Peripheral blood smear · cell of interest centered in the field — 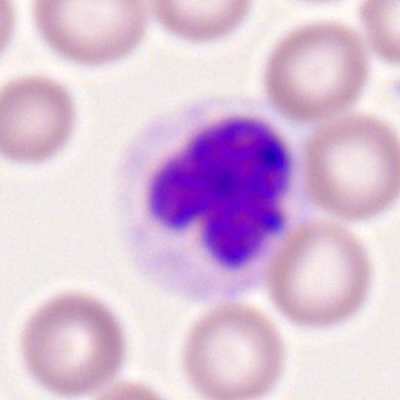
The morphological class is neutrophil (segmented).